Brightfield microscopy, 40× oil immersion. Bone marrow smear. 250 by 250 pixels: 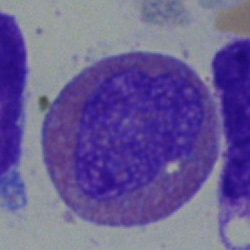 Morphology consistent with an eosinophil.